Bone marrow aspirate smear · 250 by 250 pixels · field centered on one cell: 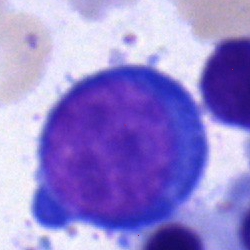

The classification is pronormoblast.